Peripheral blood film: 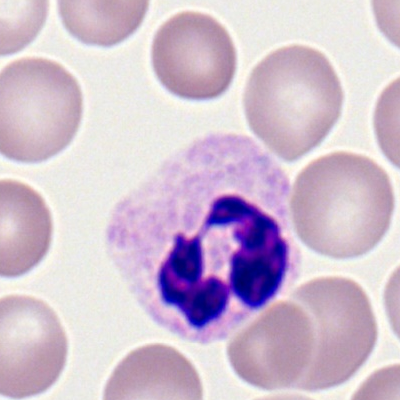 Morphological class: polymorphonuclear neutrophil.